Romanowsky-type stain. Peripheral blood film — 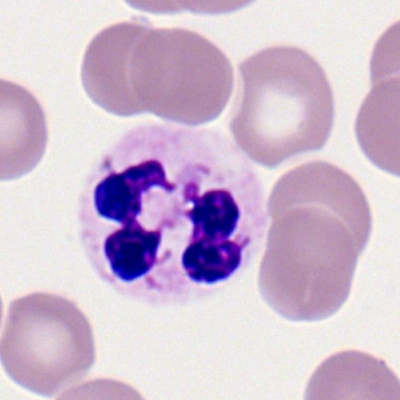

Cell = polymorphonuclear neutrophil.